Bone marrow smear; 250×250 px — 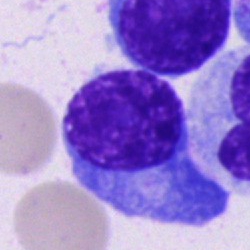 Cell type = plasma cell.